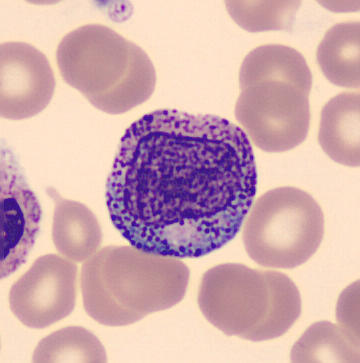
Specimen: peripheral blood smear.
Morphological class: myelocyte.
Lineage: myeloid.